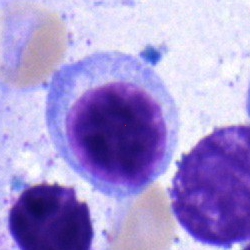
Specimen: bone marrow aspirate smear.
Morphological class: lymphocyte.
Lineage: lymphoid.